Bone marrow smear.
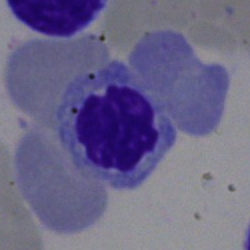

Cell at the center identified as an erythroblast.